Bone marrow smear: 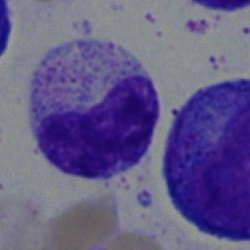Morphological class — metamyelocyte.